Pappenheim-stained; 40× oil immersion; bone marrow smear:
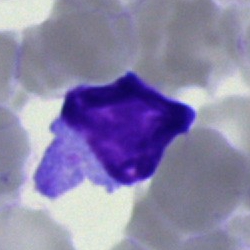This is a lymphocyte.